Bone marrow aspirate smear; May-Grünwald-Giemsa stain.
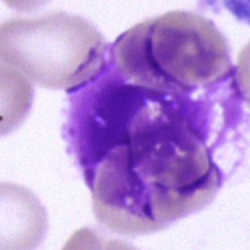 Artefact.